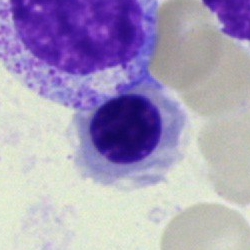
Classification — erythroblast.